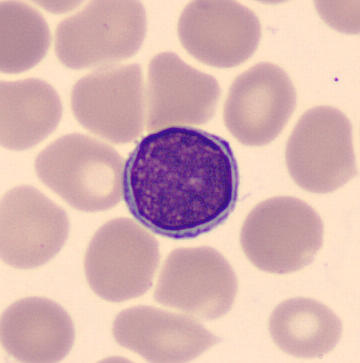Lymphocyte.